Cropped around one cell · bone marrow aspirate smear · 40× objective, oil immersion: 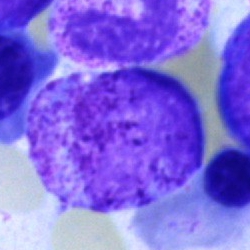

Q: What type of cell is this?
A: It is a myelocyte.